Peripheral blood smear. Automated cell imaging (CellaVision DM96). May Grünwald-Giemsa stain: 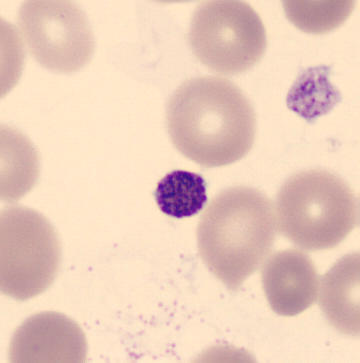
A thrombocyte.